Cell of interest centered in the field. Bone marrow aspirate smear.
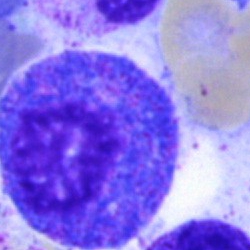 Showing a progranulocyte.